Bone marrow smear.
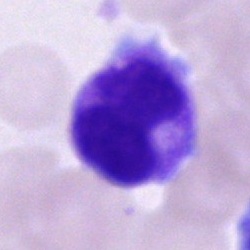
Cell: neutrophil (segmented).